Single-cell crop · bone marrow smear:
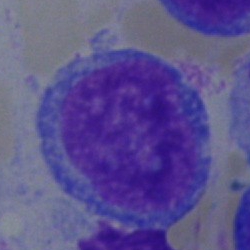Q: What is shown here?
A: Blast.